40× oil immersion. Bone marrow smear:
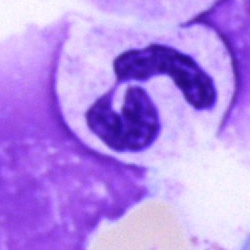Cell — polymorphonuclear neutrophil.